Bone marrow aspirate smear; MGG-stained: 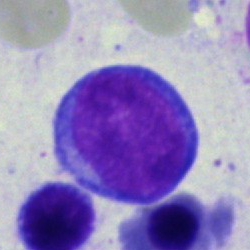Q: What is the morphological classification of this cell?
A: This is a pronormoblast.